Pappenheim-stained. 250×250. Bone marrow smear:
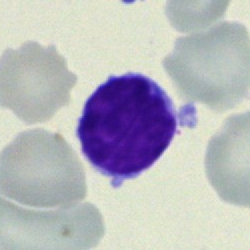Q: What is the morphological classification of this cell?
A: Lymphocyte.